Peripheral blood film
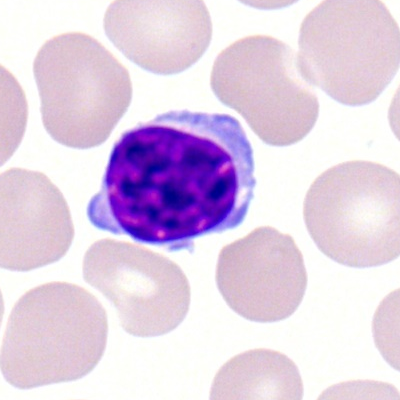 Lymphocyte.